Peripheral blood smear; 360×363
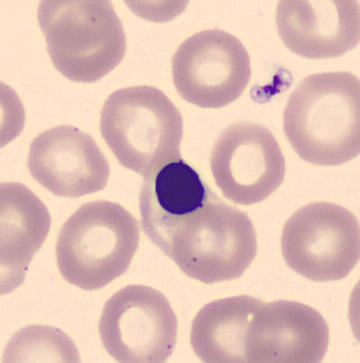
Specimen: peripheral blood film.
Morphological class: nucleated red cell.
Lineage: erythroid.